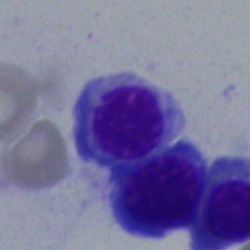 Morphology — nucleated red cell.